May-Grünwald-Giemsa stain · bone marrow smear · single-cell crop
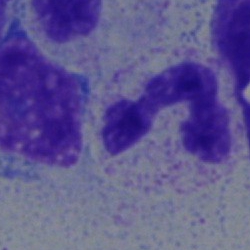
Specimen: bone marrow smear.
Cell: segmented neutrophil.